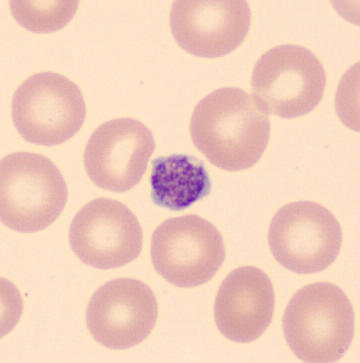

Identified as a platelet (thrombocyte). Peripheral blood smear · 360×363.